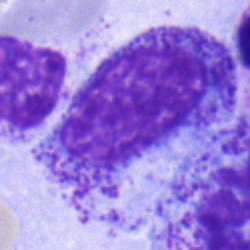

Morphology consistent with a myelocyte.